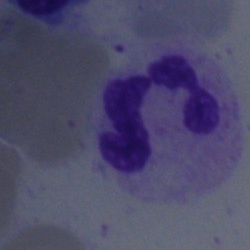

The cell shown is a neutrophil (segmented).